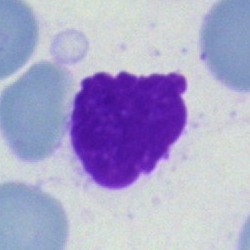
Q: What is shown here?
A: Artifact.